Bone marrow aspirate smear — 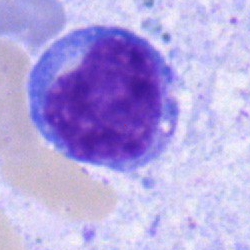
Impression → blast.